Bone marrow aspirate smear — 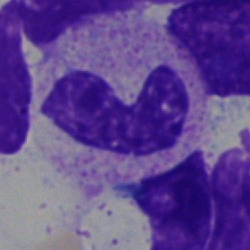
Showing a stab cell.